Romanowsky-stained · peripheral blood film.
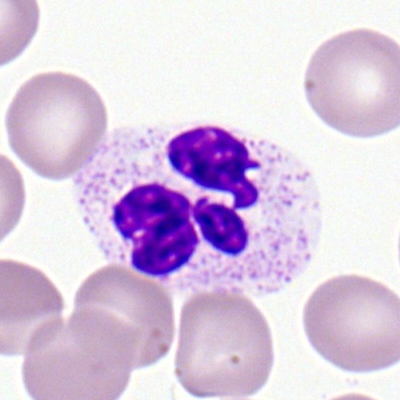
Segmented neutrophil.